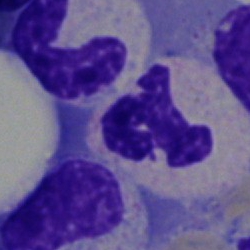

Morphological class — neutrophil (segmented).